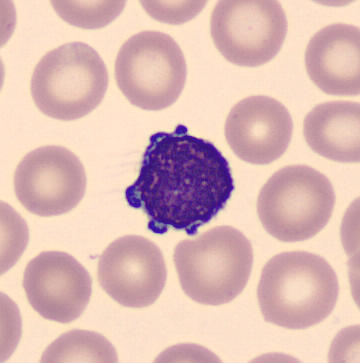 Impression → lymphocyte.

Image: Imaged on a CellaVision DM96 analyser · peripheral blood smear.